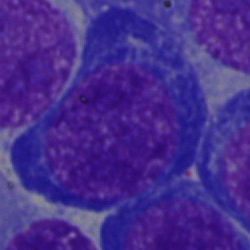

Morphological class = nucleated red blood cell.